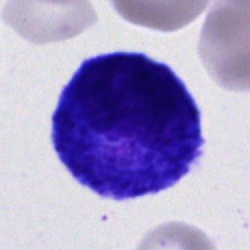This is a promyelocyte.